Bone marrow aspirate smear; cropped around one cell
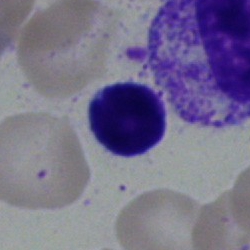 Morphology — lymphocyte.